Cell of interest centered in the field · bone marrow smear · image size 250×250.
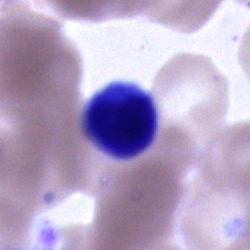 The classification is unidentifiable cell.